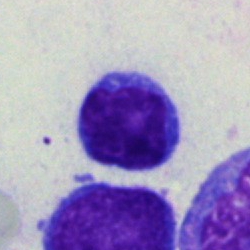 Cell at the center identified as a lymphocyte.